250×250 · bone marrow smear: 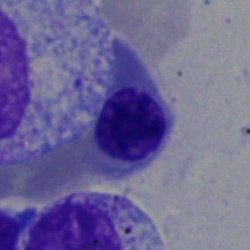
Morphology — erythroblast.